Peripheral blood film. Romanowsky-type stain. Cropped around one cell
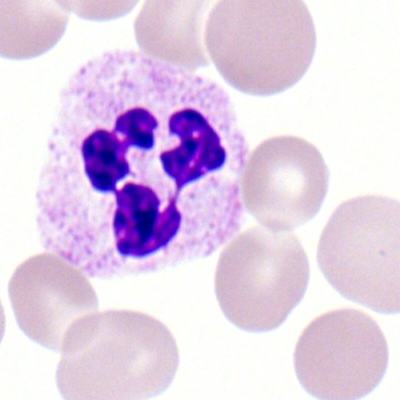

Showing a segmented neutrophil.